Bone marrow smear · MGG-stained · field centered on one cell: 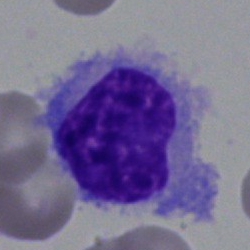

{"cell_type": "hairy cell", "lineage": "lymphoid"}